Bone marrow smear · MGG-stained · brightfield, 40× oil-immersion objective
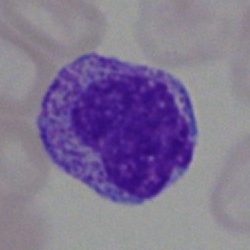Impression → myelocyte.